Peripheral blood film: 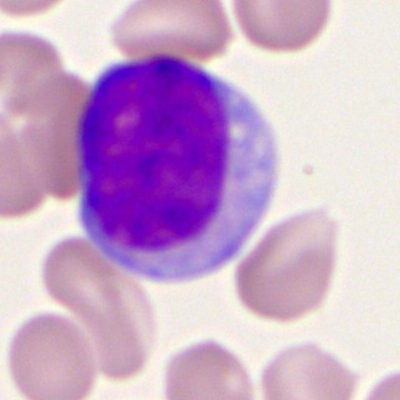

The cell shown is a myeloid blast.